Bone marrow smear
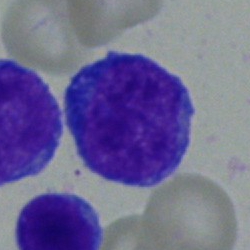

Q: What type of cell is this?
A: This is a blast cell.